250×250; May-Grünwald-Giemsa stain; bone marrow smear: 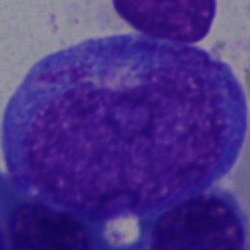
The cell type is promyelocyte.